Peripheral blood film; 360×363 — 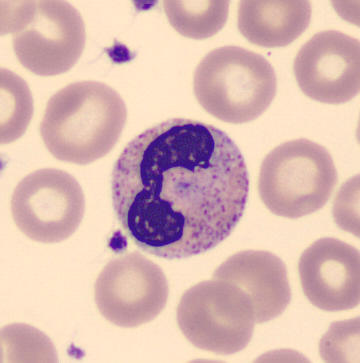 Q: What is this?
A: It is a stab cell.